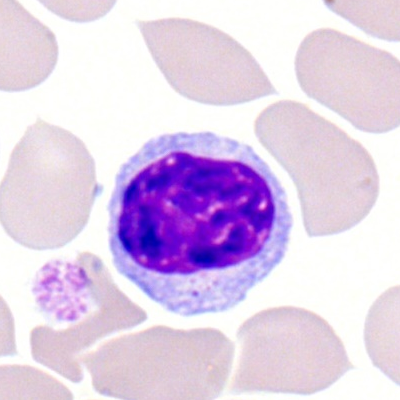
Specimen: peripheral blood film.
Morphological class: lymphocyte.